Bone marrow smear
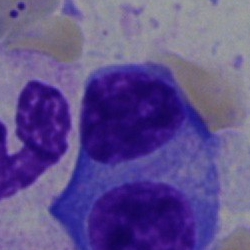
Plasmacyte.